MGG-stained. Bone marrow aspirate smear. 40× objective, oil immersion — 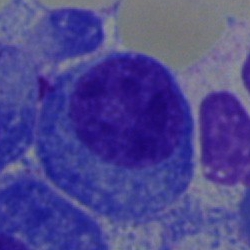 The cell type is plasmacyte.